Romanowsky stain. Peripheral blood film:
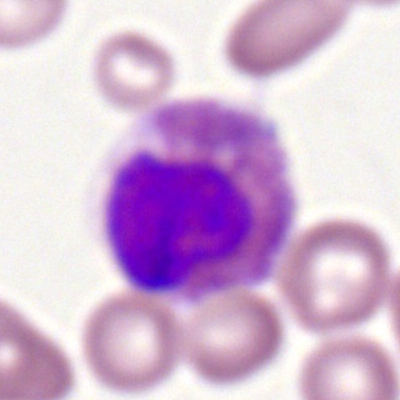
Q: Which cell type is shown here?
A: Eosinophil.